Bone marrow smear
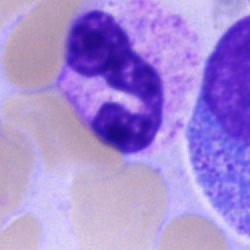
The classification is segmented neutrophil.